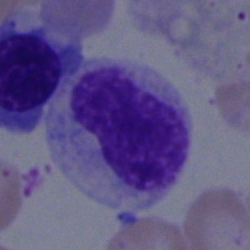 Morphology consistent with a band neutrophil.